Bone marrow smear.
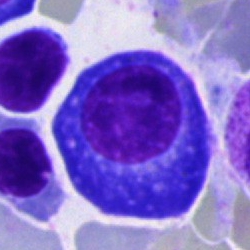

Cell type — plasmacyte.